Bone marrow smear
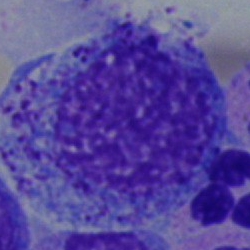

Classification — promyelocyte.